100× oil immersion · peripheral blood film · Romanowsky stain — 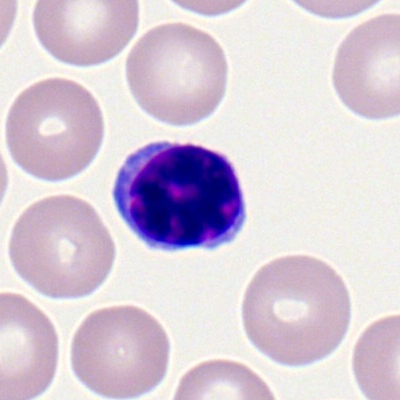
Specimen: peripheral blood smear.
Cell type: typical lymphocyte.
Lineage: lymphoid.